Bone marrow aspirate smear · Pappenheim-stained · 40× objective, oil immersion.
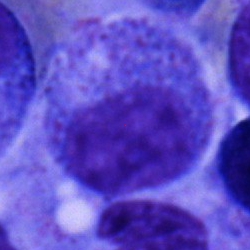
The classification is progranulocyte.